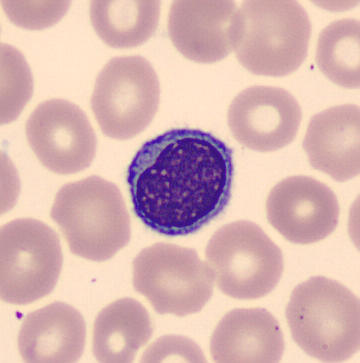
Q: Which cell type is shown here?
A: This is a lymphocyte.
Image: Peripheral blood film.